May-Grünwald-Giemsa/Pappenheim stain; bone marrow aspirate smear — 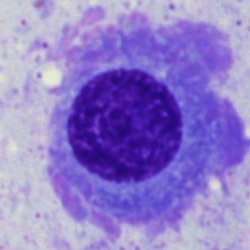

Showing a plasmacyte.